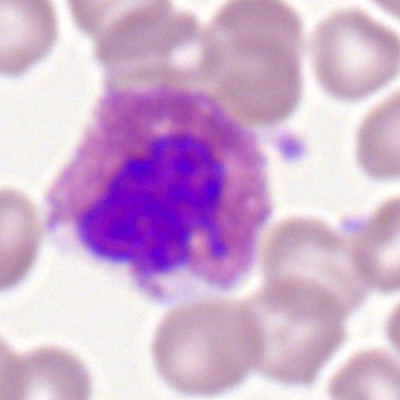

Eosinophil.